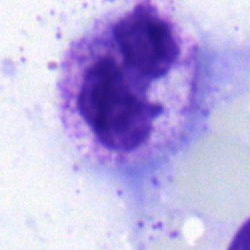

Q: Identify the cell.
A: This is a polymorphonuclear neutrophil.